Bone marrow smear. May-Grünwald-Giemsa/Pappenheim stain. Field centered on one cell
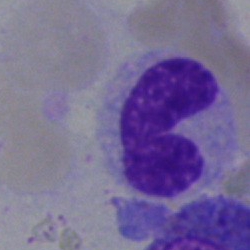
Q: What type of cell is this?
A: It is a neutrophil (band).